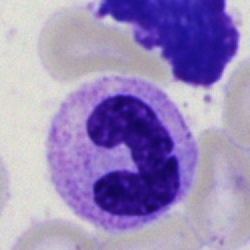Bone marrow aspirate smear, cell at the center — band neutrophil.